Bone marrow aspirate smear; image size 250×250
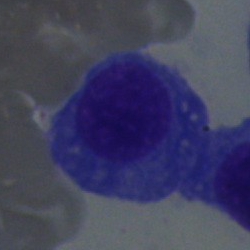 Q: What is the morphological classification of this cell?
A: A plasma cell.